Bone marrow aspirate smear; 250×250:
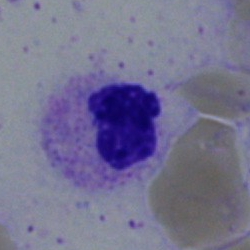 This is a neutrophil (segmented).